Peripheral blood film: 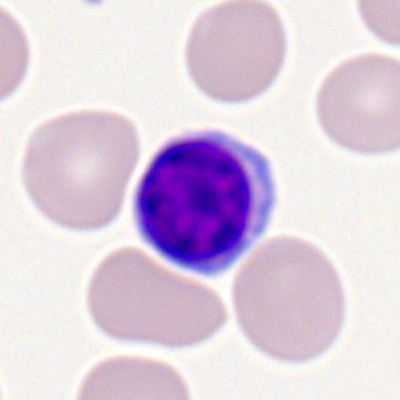 Showing a typical lymphocyte.